May-Grünwald-Giemsa stain; bone marrow aspirate smear — 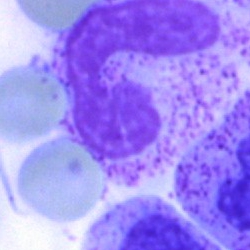 Q: Identify the cell.
A: A band neutrophil.